Bone marrow smear:
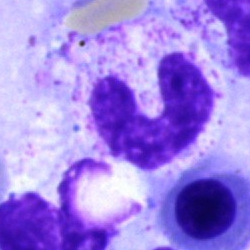The cell shown is a band-form neutrophil.